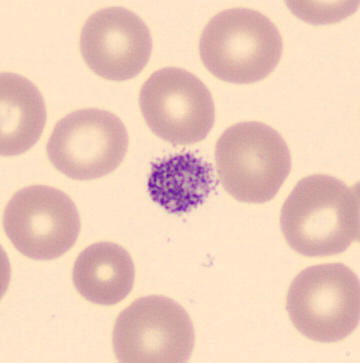

Specimen: peripheral blood film.
Classification: platelet (thrombocyte).